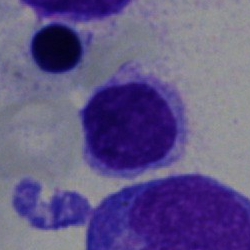

Q: What is shown here?
A: This is a lymphocyte.